40× objective, oil immersion; bone marrow smear; Pappenheim-stained — 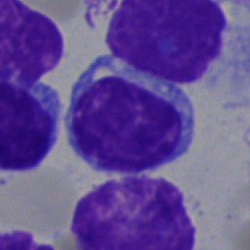Cell = lymphocyte.